Bone marrow aspirate smear: 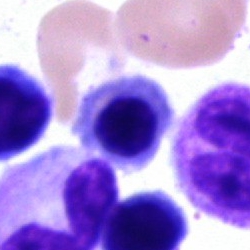Classification — erythroblast.